May-Grünwald-Giemsa/Pappenheim stain · bone marrow smear · brightfield microscopy, 40× oil immersion: 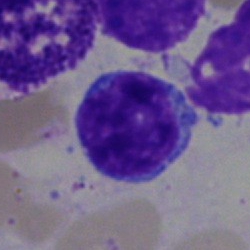 This is a lymphocyte.